Bone marrow aspirate smear: 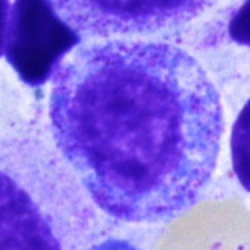Showing a promyelocyte.